Cropped around one cell; brightfield microscopy, 40× oil immersion; bone marrow aspirate smear:
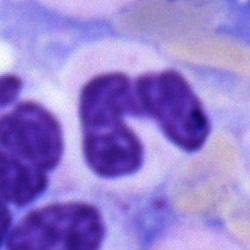 Q: Identify the cell.
A: Segmented neutrophil.